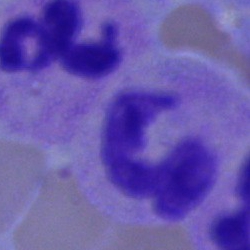 Cell: neutrophil (segmented).